Pappenheim-stained; bone marrow aspirate smear
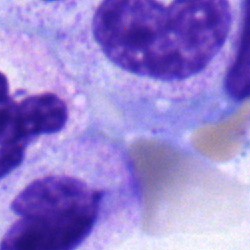 The morphological class is band-form neutrophil.